Bone marrow smear. Cropped around one cell
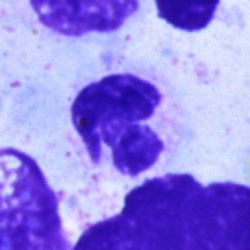

Cell at the center identified as a polymorphonuclear neutrophil.